Bone marrow aspirate smear:
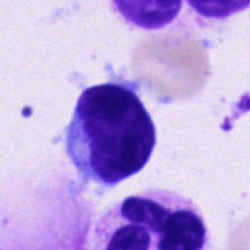
The morphological class is lymphocyte.